Bone marrow aspirate smear
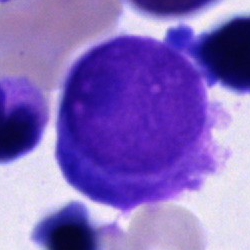 Morphological class — plasma cell.